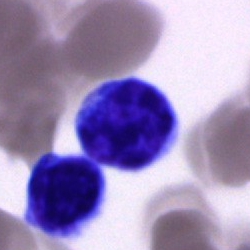

The cell shown is a lymphocyte.